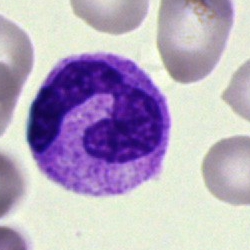Specimen: bone marrow smear.
Morphological class: segmented neutrophil.
Lineage: myeloid.